Bone marrow smear
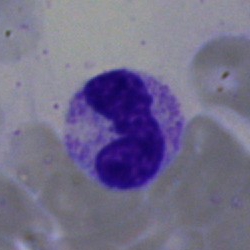 A neutrophil (band).